Bone marrow smear
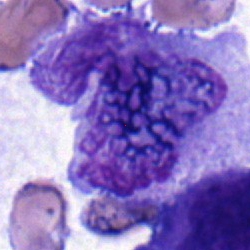
Q: What is the morphological classification of this cell?
A: A blast.